Bone marrow aspirate smear; 40× objective, oil immersion.
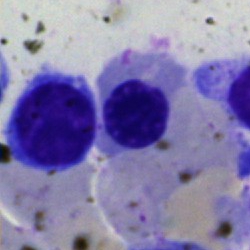

This is a nucleated red blood cell.